Image size 400×400; peripheral blood smear
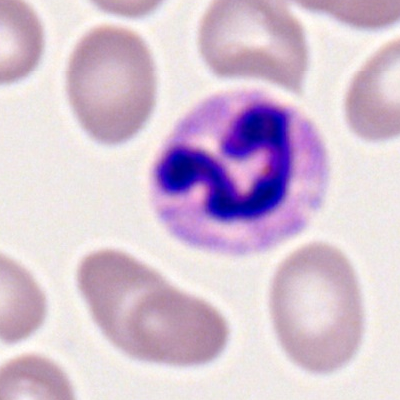 Neutrophil (segmented).